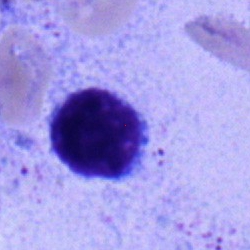Specimen: bone marrow smear.
Classification: lymphocyte.
Lineage: lymphoid.